Bone marrow aspirate smear: 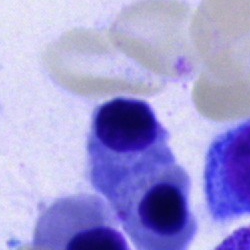

Showing a nucleated red cell.